Bone marrow aspirate smear; Pappenheim-stained; 250×250 px.
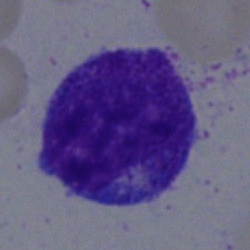 Morphology → promyelocyte.